Bone marrow smear
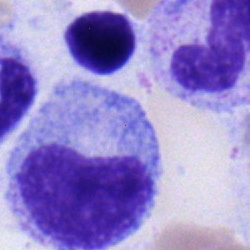 Q: What is the morphological classification of this cell?
A: A promyelocyte.